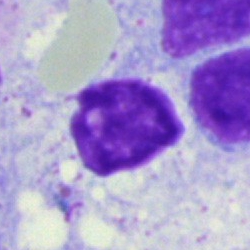
Showing an artifact.